Bone marrow aspirate smear.
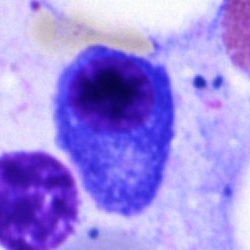 Cell at the center identified as a plasmacyte.